Bone marrow smear; Pappenheim-stained.
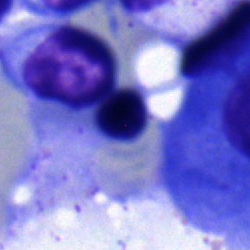 Morphology — nucleated red blood cell.